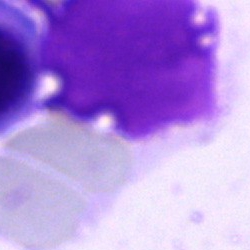 An artefact on a bone marrow smear.